Bone marrow aspirate smear.
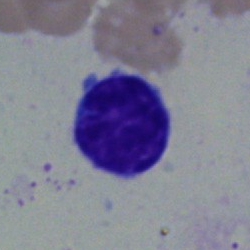

A lymphocyte.